Bone marrow aspirate smear · 250 by 250 pixels · 40× oil immersion
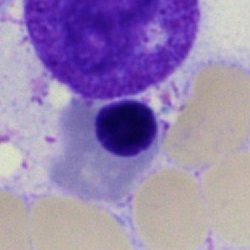
Classification — nucleated red cell.